Field centered on one cell · 250×250 px · bone marrow smear:
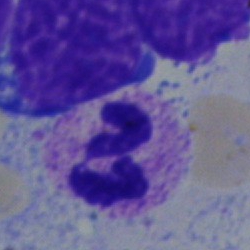

Showing a polymorphonuclear neutrophil.